Bone marrow aspirate smear — 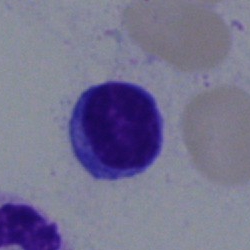

Cell = lymphocyte.